Bone marrow smear · field centered on one cell
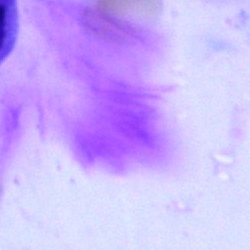 Specimen: bone marrow smear.
Cell type: artefact.